Bone marrow smear.
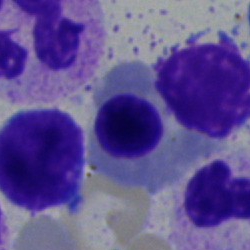 Morphology consistent with a nucleated red cell.